Pappenheim-stained; bone marrow smear — 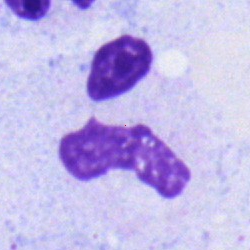 Polymorphonuclear neutrophil.